Bone marrow smear; single-cell crop
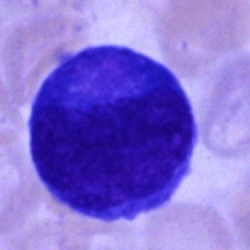
Q: What is shown here?
A: This is a blast.